Bone marrow aspirate smear — 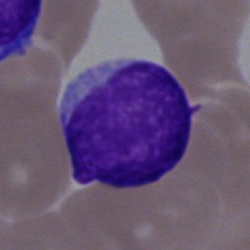

Blast.